Bone marrow smear — 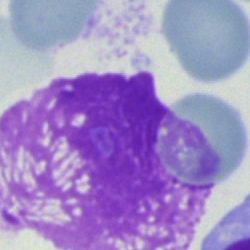
Cell: artifact.